Bone marrow aspirate smear:
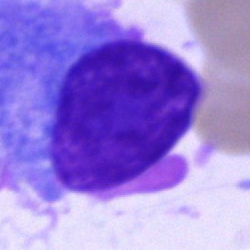

Plasma cell.